Bone marrow aspirate smear: 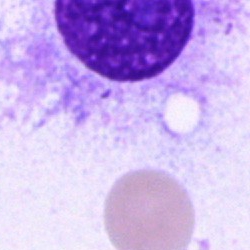
Classification = artefact.